250×250 · bone marrow aspirate smear.
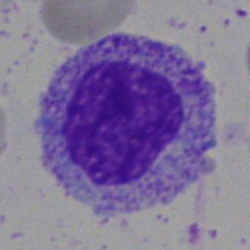 Morphological class — myelocyte.